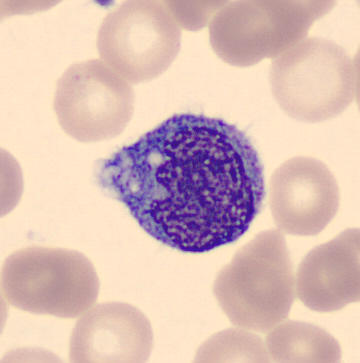
Monocyte.
Acquisition: Peripheral blood film.